Brightfield microscopy, 40× oil immersion; bone marrow smear; cropped around one cell: 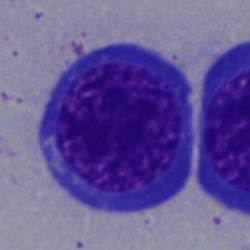Q: Which cell type is shown here?
A: A normoblast.